Bone marrow aspirate smear — 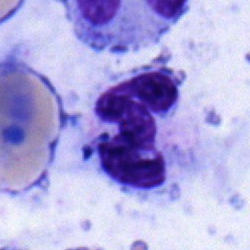

This is a segmented neutrophil.